Peripheral blood smear — 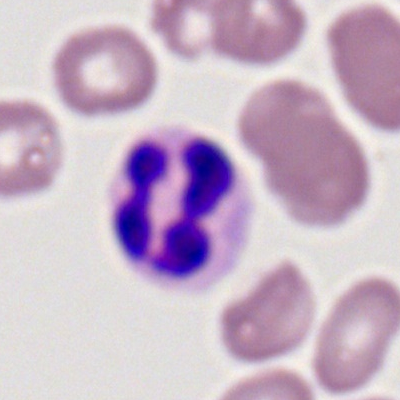
Cell type = polymorphonuclear neutrophil.